Bone marrow smear
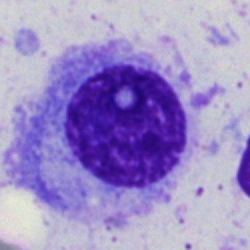
Showing a plasma cell.